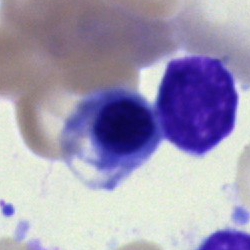Cell type — normoblast.